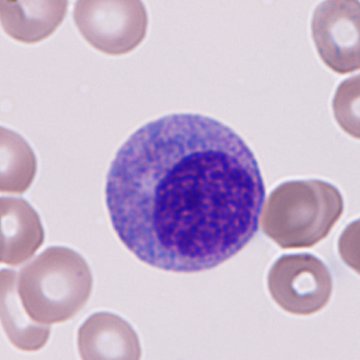The morphological class is immature granulocyte.